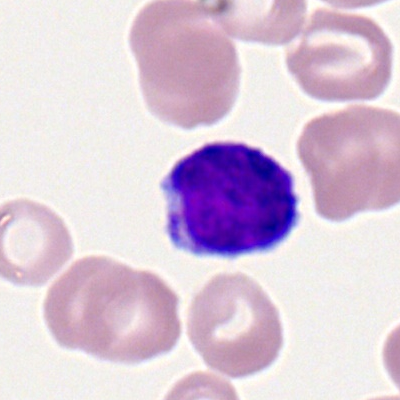

Morphology → lymphocyte.